Field centered on one cell · bone marrow smear:
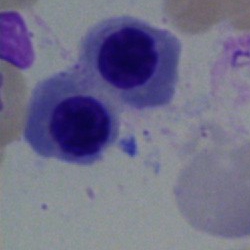
Normoblast.